Bone marrow aspirate smear:
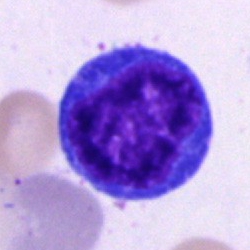Pronormoblast.